Bone marrow aspirate smear:
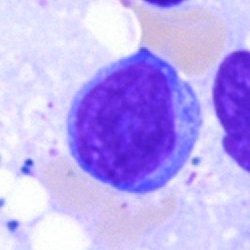Morphological class: lymphocyte.